Bone marrow smear:
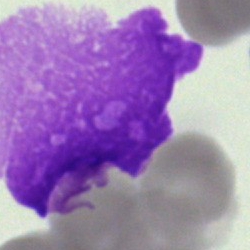 {"cell_type": "artifact"}